May-Grünwald-Giemsa/Pappenheim stain · bone marrow aspirate smear
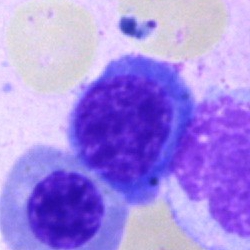{"cell_type": "nucleated red cell", "lineage": "erythroid"}